Bone marrow aspirate smear.
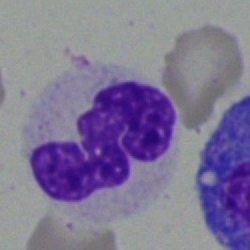Impression — neutrophil (segmented).